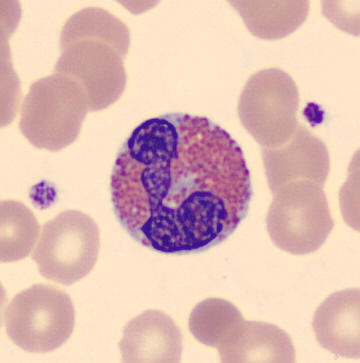The cell shown is an eosinophilic granulocyte.
Preparation: Peripheral blood film.